May-Grünwald-Giemsa/Pappenheim stain; bone marrow smear — 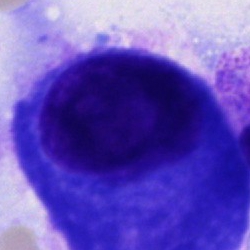

Impression — plasma cell.